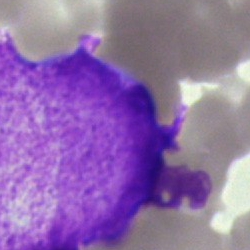
Bone marrow smear showing a blast.